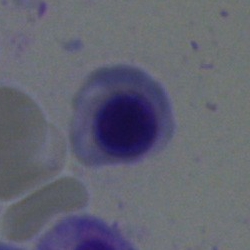

Cell — normoblast.